Brightfield microscopy, 40× oil immersion; cell of interest centered in the field; bone marrow aspirate smear.
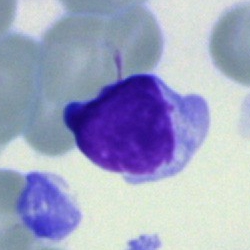The cell shown is a lymphocyte.